Bone marrow smear; single-cell crop — 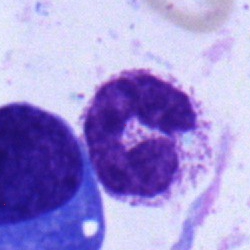A band-form neutrophil.